250 by 250 pixels · bone marrow smear — 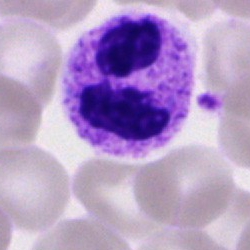The cell is neutrophil (segmented).